Cell of interest centered in the field; 250×250; bone marrow smear
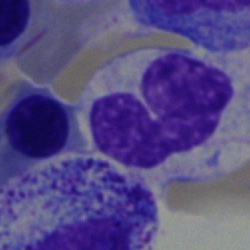

Specimen: bone marrow smear.
Morphological class: band-form neutrophil.